250×250 · bone marrow smear · field centered on one cell.
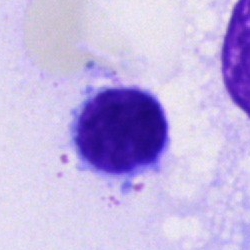

Q: What type of cell is this?
A: It is a lymphocyte.